Bone marrow smear: 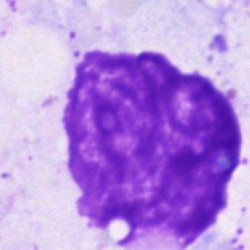
Specimen: bone marrow aspirate smear.
Classification: artifact.